Bone marrow smear:
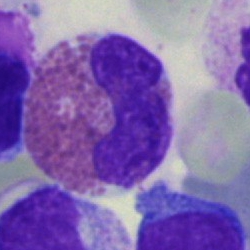
Impression — eosinophilic granulocyte.